Bone marrow aspirate smear
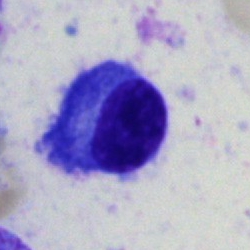
Q: What is the morphological classification of this cell?
A: This is a plasma cell.